Bone marrow aspirate smear. 40× oil immersion. Cell of interest centered in the field
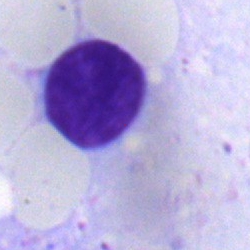
This is a lymphocyte.